Bone marrow smear — 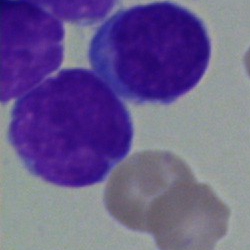
Q: What type of cell is this?
A: This is a blast.